Bone marrow aspirate smear · brightfield, 40× oil-immersion objective · image size 250×250: 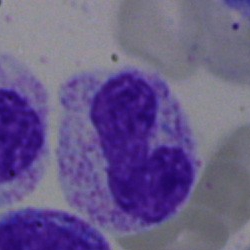
Cell: neutrophil (band).